Bone marrow smear; 250 by 250 pixels.
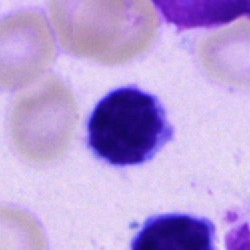 Q: Which cell type is shown here?
A: A lymphocyte.